Bone marrow aspirate smear — 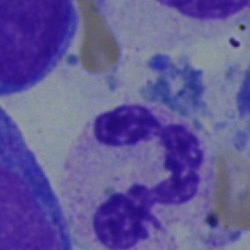
{"cell_type": "segmented neutrophil"}